Cell of interest centered in the field; bone marrow smear; 250×250 px — 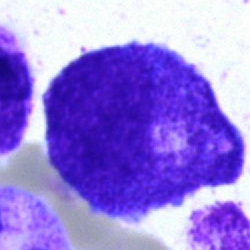

A myelocyte.